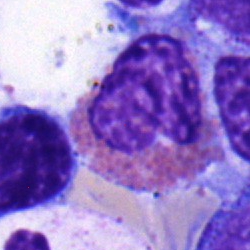The cell shown is an eosinophilic granulocyte.